Image size 250×250; bone marrow aspirate smear.
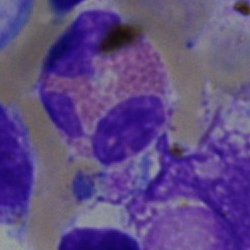 Cell: eosinophilic granulocyte.